Bone marrow aspirate smear: 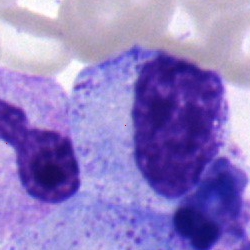

{"cell_type": "myelocyte", "lineage": "myeloid"}